Bone marrow smear; image size 250×250; Pappenheim-stained
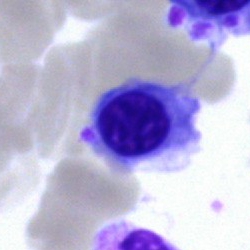 Morphology consistent with a nucleated red blood cell.